Bone marrow smear:
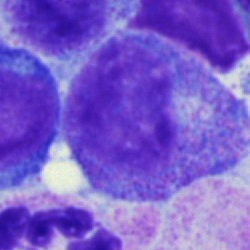 {"cell_type": "promyelocyte", "lineage": "myeloid"}